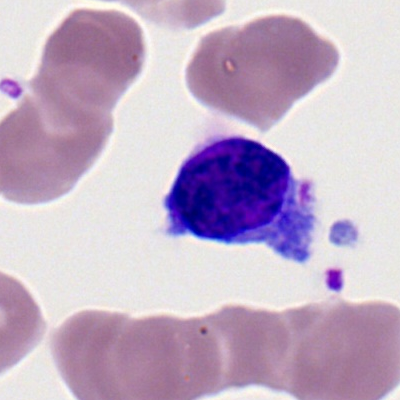 Q: What is shown here?
A: This is a lymphocyte.